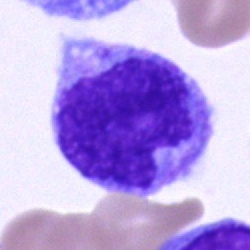Q: What type of cell is this?
A: This is a monocyte.